Brightfield microscopy, 40× oil immersion · field centered on one cell · bone marrow smear
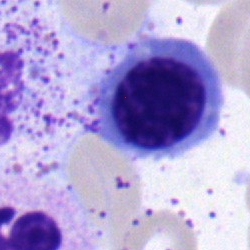Q: What is shown here?
A: Nucleated red cell.